Bone marrow smear: 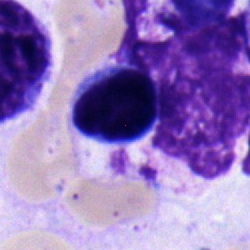
Showing a lymphocyte.